Bone marrow smear; May-Grünwald-Giemsa/Pappenheim stain: 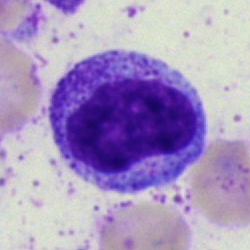 This is a myelocyte.